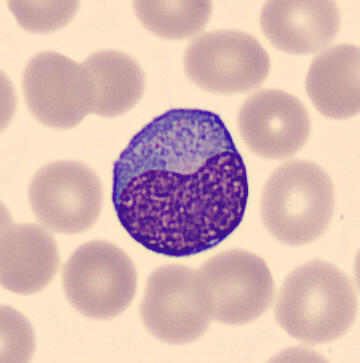 Cell: monocyte.